Bone marrow smear: 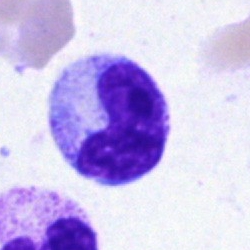Cell type = band neutrophil.